Peripheral blood smear — 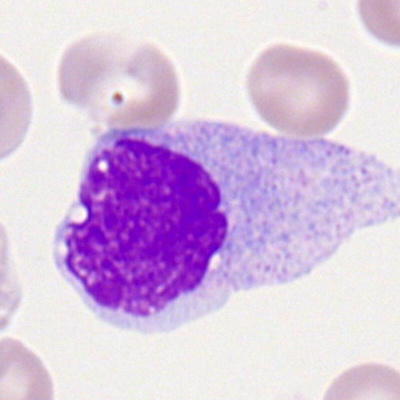Showing a monocyte.